Bone marrow smear.
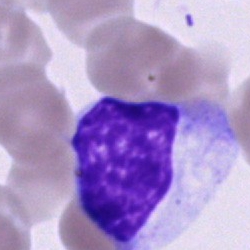 An unidentifiable cell.